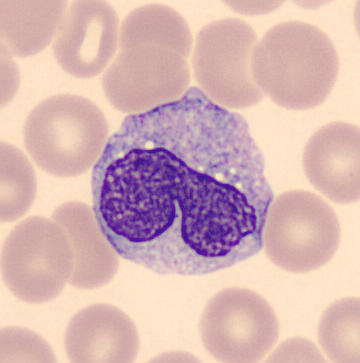Preparation: 360×363 · MGG stain · peripheral blood film.

Monocyte.